250 by 250 pixels. Single-cell crop. Bone marrow aspirate smear:
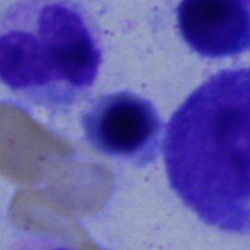
Showing an erythroblast.